Bone marrow aspirate smear:
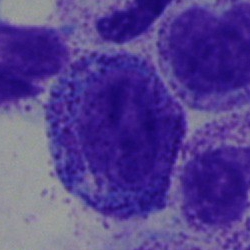
A myelocyte.